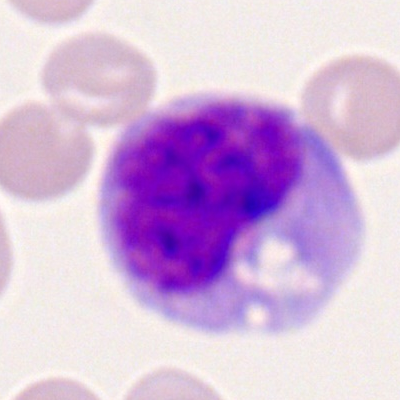 Q: What type of cell is this?
A: A monocyte.